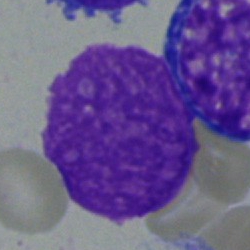
Q: What is shown here?
A: An artifact.